Bone marrow aspirate smear.
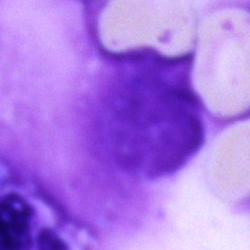 Morphological class = artefact.